Bone marrow smear. 40× objective, oil immersion — 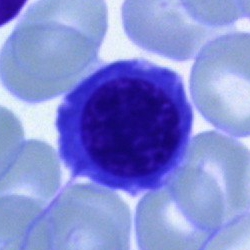 The cell type is erythroblast.